Field centered on one cell; bone marrow aspirate smear; 250 by 250 pixels: 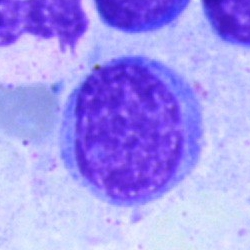 Showing a lymphocyte.